Bone marrow aspirate smear · brightfield, 40× oil-immersion objective:
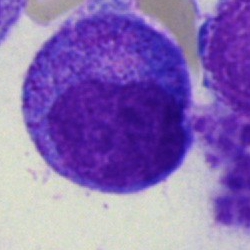 Showing a progranulocyte.